40× objective, oil immersion · Pappenheim-stained · bone marrow aspirate smear:
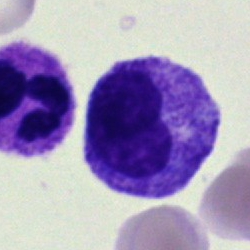 Specimen: bone marrow smear.
Cell: metamyelocyte.
Lineage: myeloid.